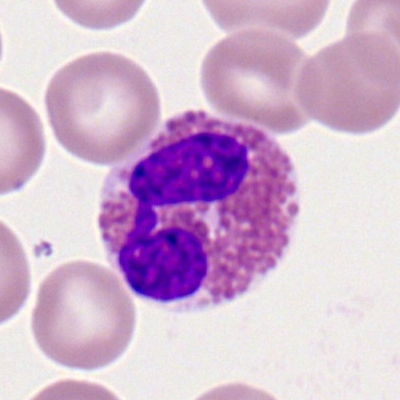
Cell: eosinophil.